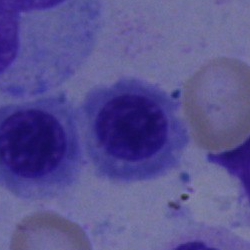
An erythroblast.